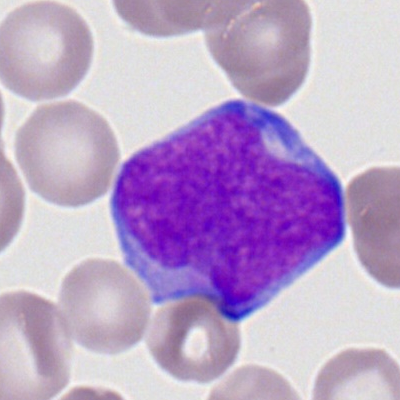

Impression — myeloblast.